Pappenheim-stained. Bone marrow smear:
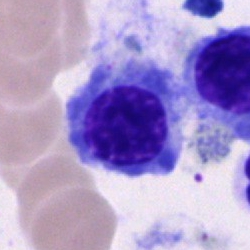

Specimen: bone marrow smear.
Classification: nucleated red cell.